Bone marrow aspirate smear:
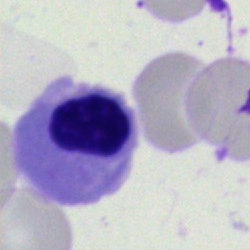

Impression — nucleated red cell.